Bone marrow smear:
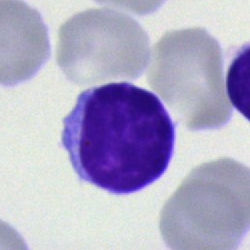 Impression → lymphocyte.